Single-cell crop · bone marrow smear:
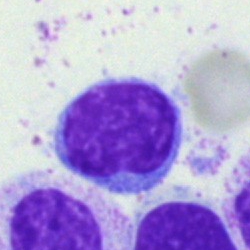

Impression → lymphocyte.